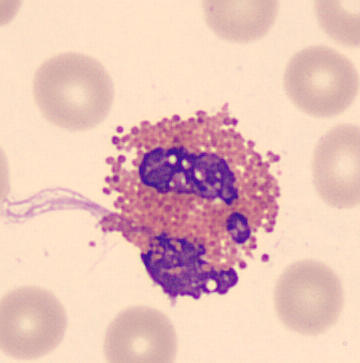 {"cell_type": "eosinophil", "lineage": "myeloid"}

Acquisition: Peripheral blood film.